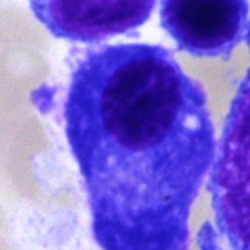

Morphology consistent with a plasmacyte.